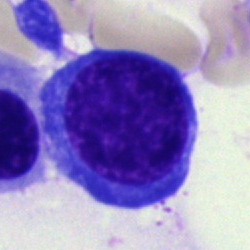
Bone marrow smear showing an erythroblast.